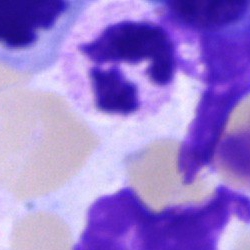Cell: segmented neutrophil.